Bone marrow aspirate smear
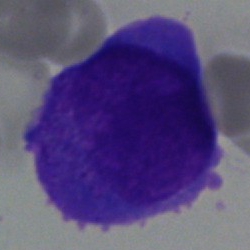 Showing a blast cell.